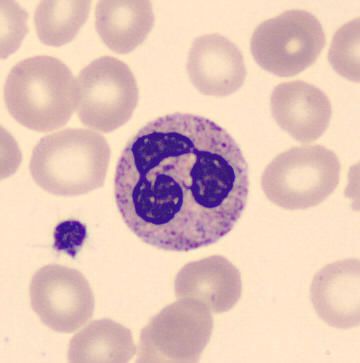
Image: May-Grünwald-Giemsa-stained · peripheral blood smear. Identified as a polymorphonuclear neutrophil.